Bone marrow smear.
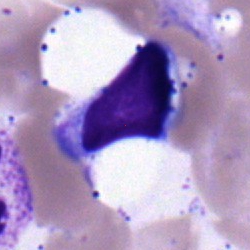Morphological class — lymphocyte.